Bone marrow smear · May-Grünwald-Giemsa/Pappenheim stain:
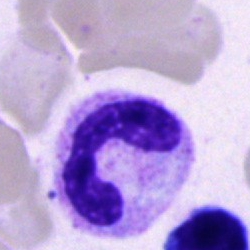

Morphology consistent with a neutrophil (segmented).